400×400; Romanowsky stain; peripheral blood film
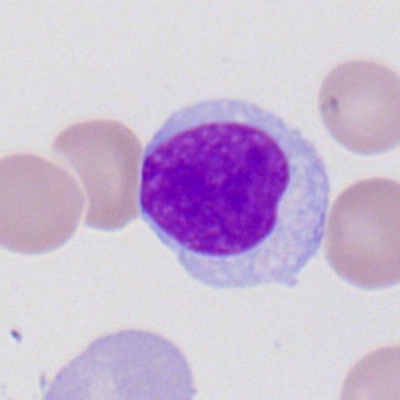 Morphology consistent with a lymphocyte.